Bone marrow aspirate smear:
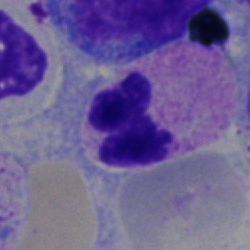

Classification — polymorphonuclear neutrophil.